Bone marrow aspirate smear; 40× oil immersion.
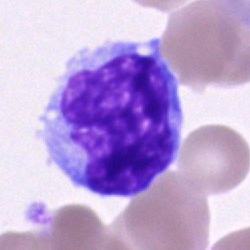
Morphology — blast.